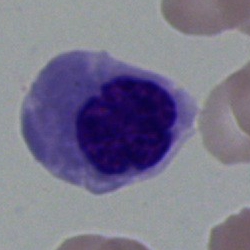 Specimen: bone marrow smear.
Morphological class: normoblast.
Lineage: erythroid.